Bone marrow aspirate smear · May-Grünwald-Giemsa stain — 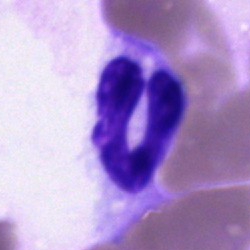

Q: What is the morphological classification of this cell?
A: A neutrophil (band).